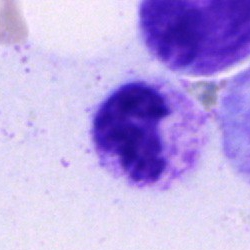

Impression — neutrophil (segmented).